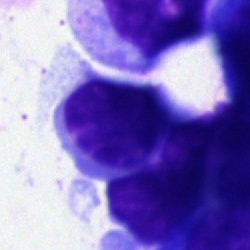 Q: What is shown here?
A: It is a lymphocyte.